40× objective, oil immersion. Bone marrow aspirate smear
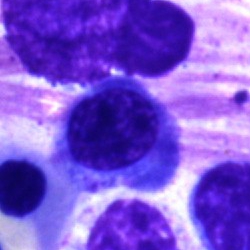The cell is nucleated red blood cell.